Bone marrow aspirate smear — 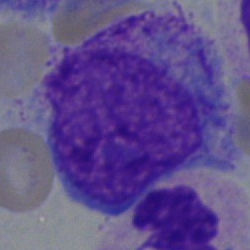 This is a promyelocyte.